Field centered on one cell. Bone marrow smear:
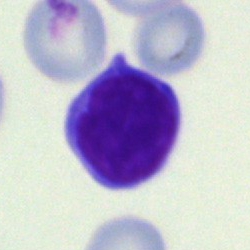
A lymphocyte.